Cropped around one cell · bone marrow aspirate smear
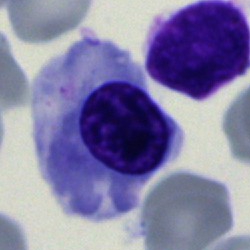
Morphological class: nucleated red cell.